40× objective, oil immersion · 250×250 · bone marrow smear
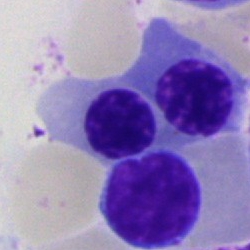 Cell type — nucleated red blood cell.